Bone marrow smear. Single-cell crop: 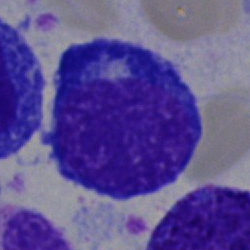
Showing a normoblast.